Brightfield microscopy, 40× oil immersion · bone marrow aspirate smear · 250×250
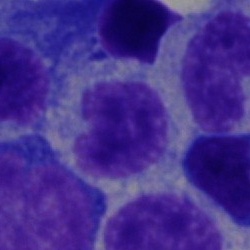Cell at the center identified as a metamyelocyte.